Bone marrow aspirate smear:
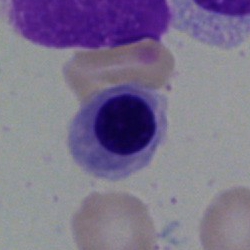

A nucleated red blood cell.